Bone marrow aspirate smear — 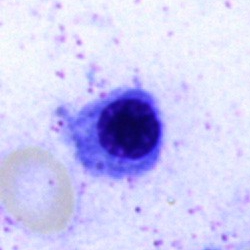 Erythroblast.